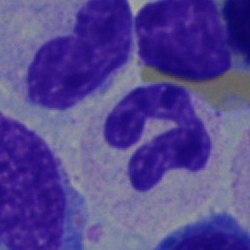
Q: Which cell type is shown here?
A: A band-form neutrophil.